Bone marrow aspirate smear:
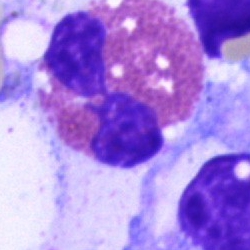

The cell shown is an eosinophilic granulocyte.